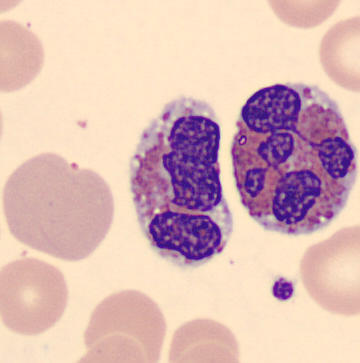 Acquisition: Peripheral blood smear. Morphology consistent with an eosinophilic granulocyte.